Bone marrow aspirate smear: 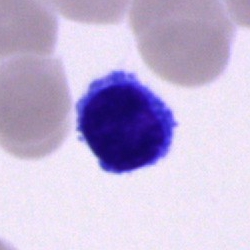 Q: What type of cell is this?
A: An unidentifiable cell.